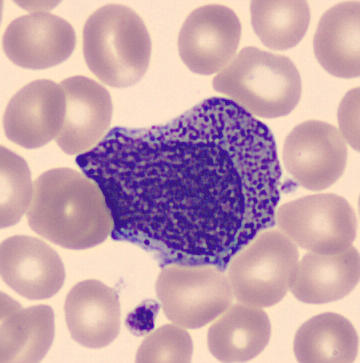

Morphology — promyelocyte.